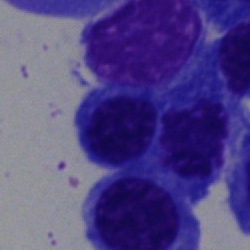

{"cell_type": "nucleated red cell"}